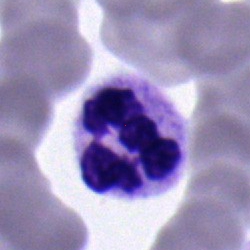Classification — polymorphonuclear neutrophil.